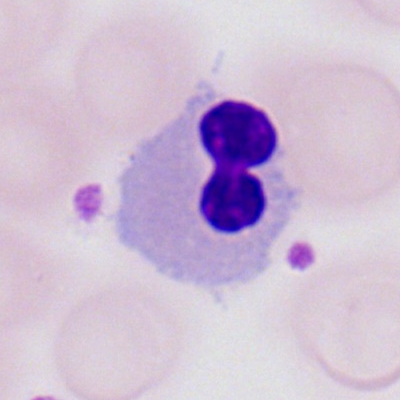

Q: What cell is this?
A: This is a normoblast.